Bone marrow smear
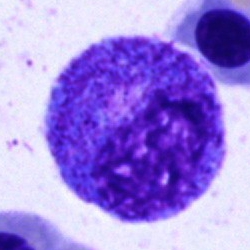

A promyelocyte.